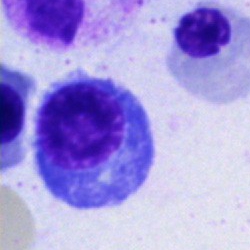
Showing a normoblast.